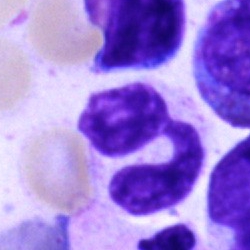

Cell type: polymorphonuclear neutrophil.